Bone marrow smear · 250×250 px:
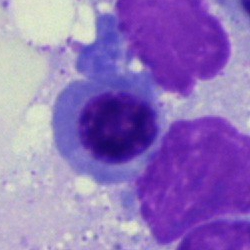 The cell type is nucleated red cell.